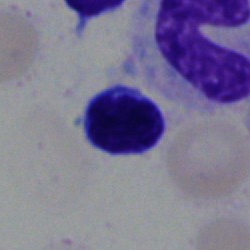The cell shown is a lymphocyte.